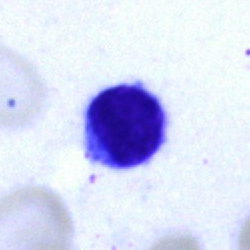 A lymphocyte on a bone marrow smear.